Bone marrow smear.
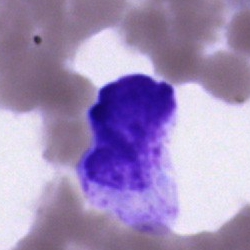Impression — artefact.